May-Grünwald-Giemsa stain · bone marrow aspirate smear:
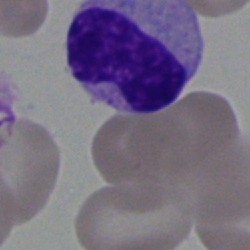Morphological class — metamyelocyte.